Bone marrow smear — 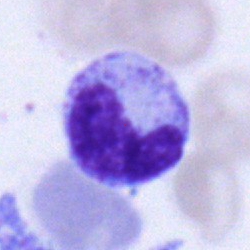 Cell at the center identified as a metamyelocyte.